Bone marrow smear; field centered on one cell:
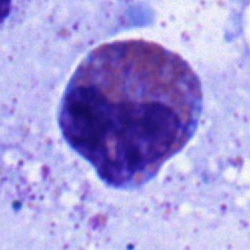 Classification: eosinophil.